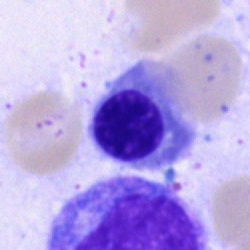

Cell — erythroblast.